Bone marrow aspirate smear — 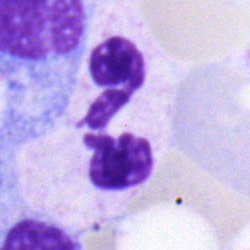
Showing a neutrophil (segmented).